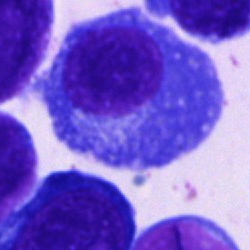
Q: What is the morphological classification of this cell?
A: Plasmacyte.